Bone marrow smear: 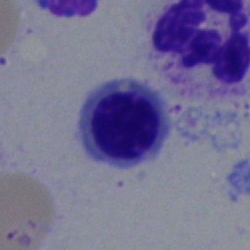

Specimen: bone marrow smear.
Cell: erythroblast.
Lineage: erythroid.